Bone marrow smear.
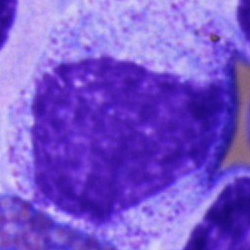 Morphological class — promyelocyte.